250×250 px · 40× oil immersion · bone marrow smear:
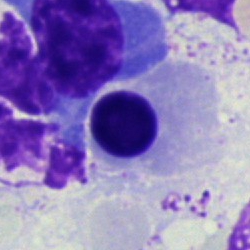 Q: What is the morphological classification of this cell?
A: A nucleated red cell.